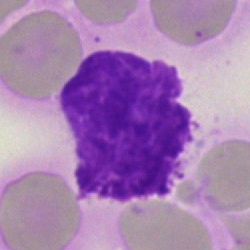 An artifact.